Pappenheim-stained; bone marrow aspirate smear; image size 250×250 — 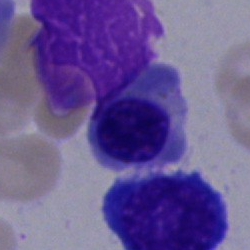Impression — nucleated red blood cell.